Field centered on one cell; brightfield, 40× oil-immersion objective; bone marrow aspirate smear — 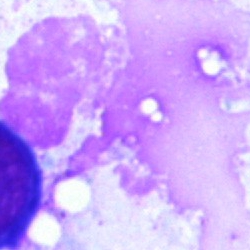
This is an artifact.